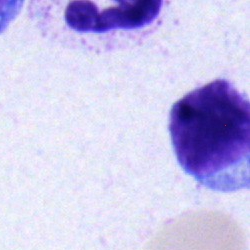

Cell type: lymphocyte.